250×250; bone marrow smear; brightfield, 40× oil-immersion objective: 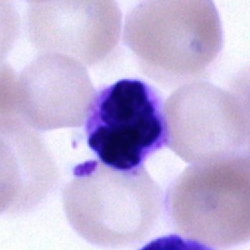
Specimen: bone marrow smear.
Cell type: neutrophil (segmented).